May-Grünwald-Giemsa stain; image size 250×250; bone marrow aspirate smear — 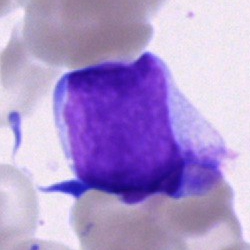
Classification — blast.